Peripheral blood smear: 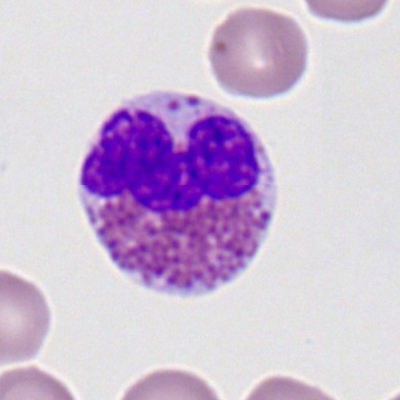Specimen: peripheral blood film.
Classification: eosinophil.
Lineage: myeloid.